Bone marrow smear — 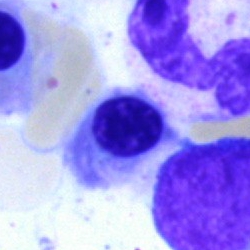 The cell type is nucleated red cell.